Bone marrow aspirate smear · May-Grünwald-Giemsa stain:
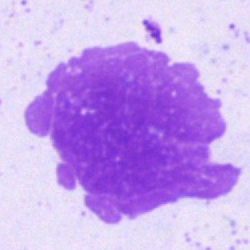

Classification: artifact.